Cropped around one cell. Bone marrow aspirate smear
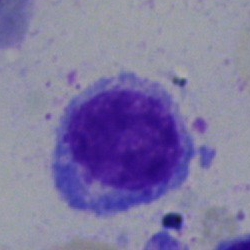

Classification: lymphocyte.